Brightfield, 40× oil-immersion objective; May-Grünwald-Giemsa/Pappenheim stain; bone marrow smear — 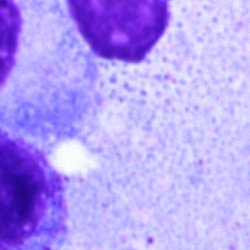

Morphology consistent with an artefact.